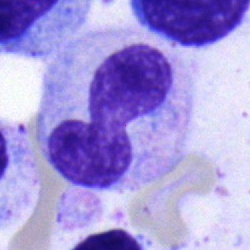Neutrophil (band).